Peripheral blood smear — 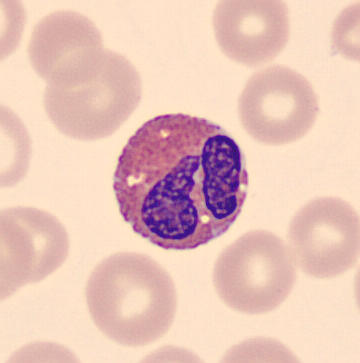 Identified as an eosinophil.